Bone marrow aspirate smear
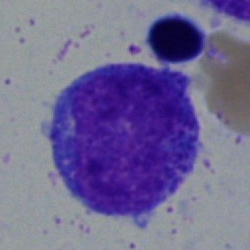 Q: What type of cell is this?
A: A progranulocyte.